Pappenheim-stained. Bone marrow aspirate smear.
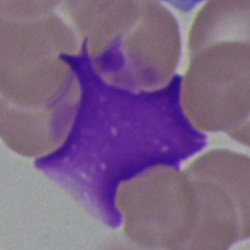 Artefact.